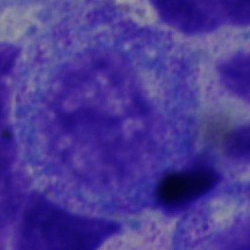
Q: What is the morphological classification of this cell?
A: It is a promyelocyte.